Peripheral blood film:
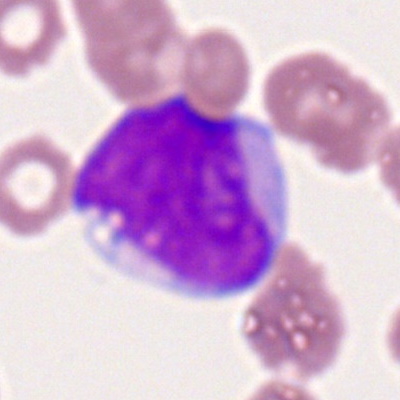 Morphology consistent with a myeloid blast.